Bone marrow aspirate smear: 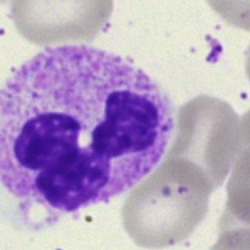

Morphology consistent with a polymorphonuclear neutrophil.